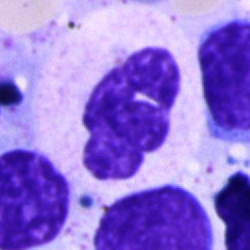 Q: Identify the cell.
A: This is a neutrophil (segmented).